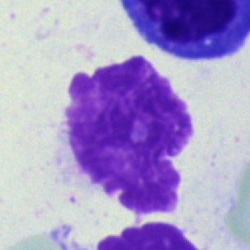

Morphological class = artefact.